Bone marrow smear.
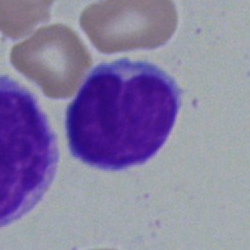Impression → lymphocyte.